Brightfield microscopy, 40× oil immersion · bone marrow aspirate smear: 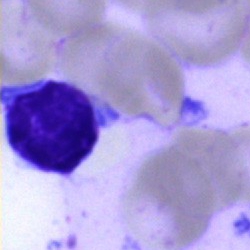Cell at the center identified as a lymphocyte.